Bone marrow aspirate smear.
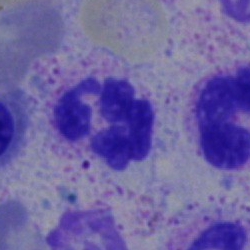
Impression — segmented neutrophil.